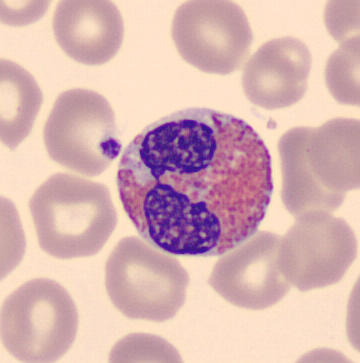
Peripheral blood film. May Grünwald-Giemsa stain. CellaVision DM96.
Classification — eosinophil.